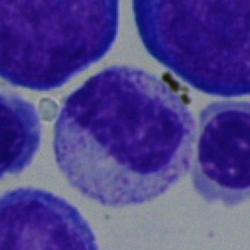A metamyelocyte.